Bone marrow smear
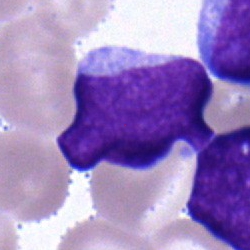

Specimen: bone marrow aspirate smear.
Cell type: blast cell.